Bone marrow smear; MGG-stained — 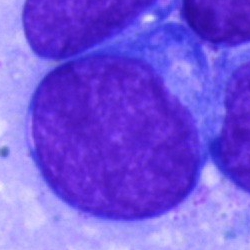Morphology — blast.